Bone marrow aspirate smear; MGG-stained; cell of interest centered in the field:
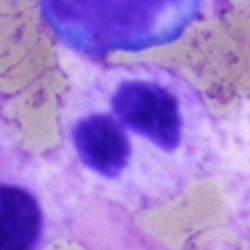

Classification: polymorphonuclear neutrophil.